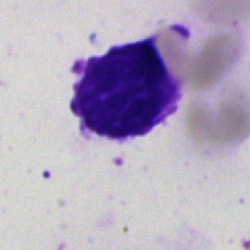Q: What is shown here?
A: Artifact.